Peripheral blood smear — 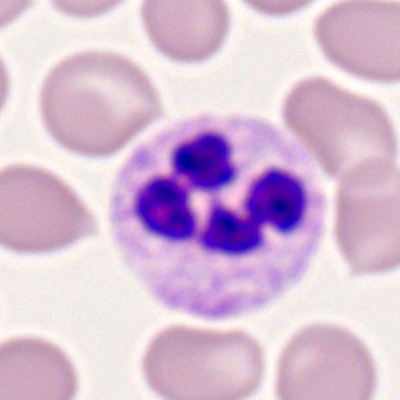Classification = neutrophil (segmented).